40× oil immersion; bone marrow smear: 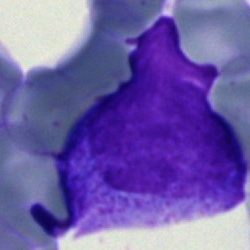 A blast.